Bone marrow smear; 250×250 px.
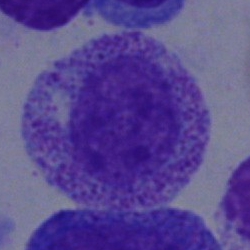 Q: What type of cell is this?
A: It is a myelocyte.